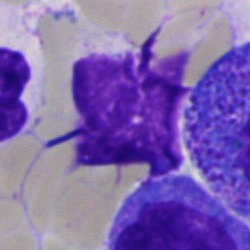
{"cell_type": "artefact"}